Bone marrow aspirate smear: 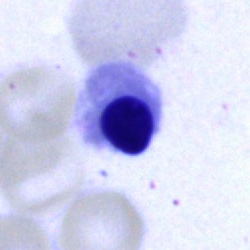

Q: What is the morphological classification of this cell?
A: This is a nucleated red cell.